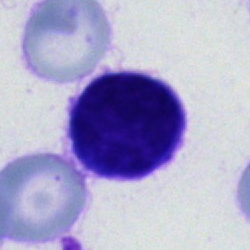 Specimen: bone marrow smear.
Cell type: unidentifiable cell.